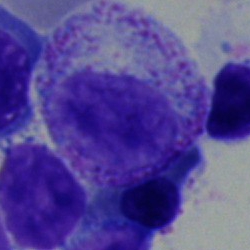

Q: Identify the cell.
A: It is a myelocyte.